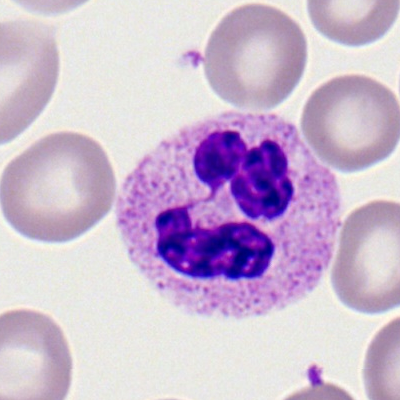

{"cell_type": "polymorphonuclear neutrophil", "lineage": "myeloid"}